250×250 · bone marrow aspirate smear
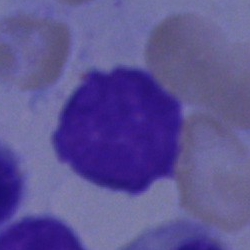

Showing an artifact.